Brightfield, 40× oil-immersion objective · bone marrow smear · May-Grünwald-Giemsa stain
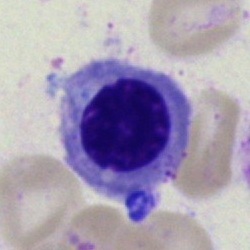 Nucleated red blood cell.